250×250 px · 40× objective, oil immersion · bone marrow aspirate smear:
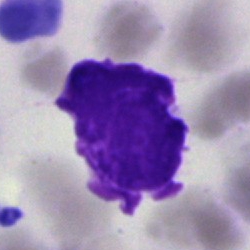Cell type — artefact.